Bone marrow aspirate smear. MGG-stained
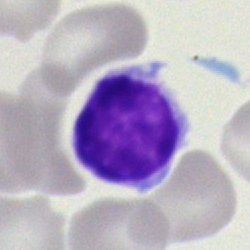Specimen: bone marrow aspirate smear.
Cell type: lymphocyte.
Lineage: lymphoid.